Bone marrow aspirate smear.
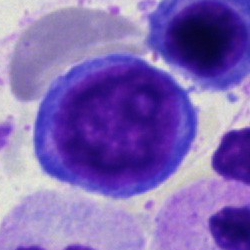

Impression — lymphocyte.